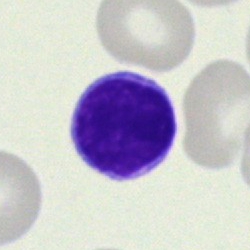 The classification is lymphocyte.